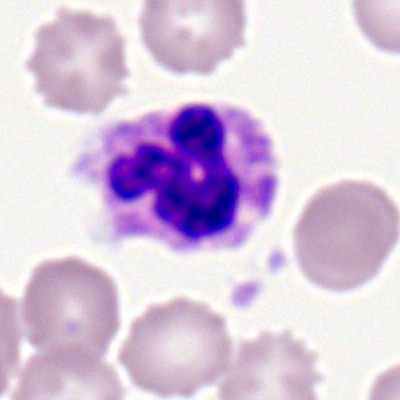This is a segmented neutrophil.